Bone marrow smear:
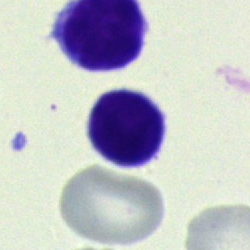

Q: What cell is this?
A: Lymphocyte.